Bone marrow smear
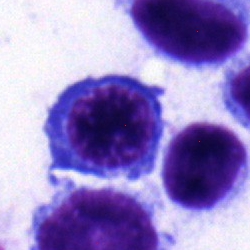

Cell: normoblast.